250×250 px. Cell of interest centered in the field. Bone marrow smear.
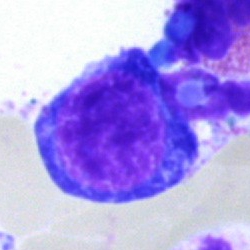Classification: pronormoblast.